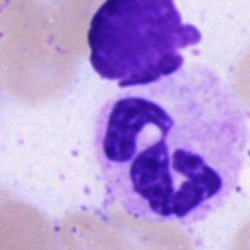

Cell type: segmented neutrophil.